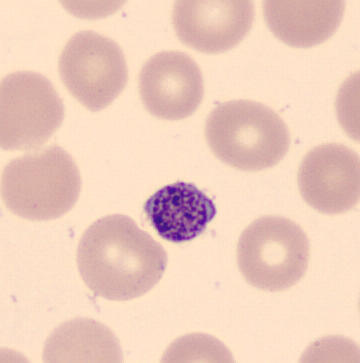

Identified as a thrombocyte.

Preparation: 360×363. Peripheral blood film.